Bone marrow smear.
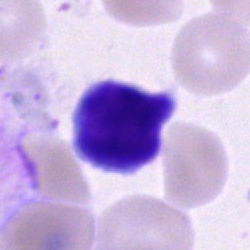 This is a lymphocyte.